Bone marrow smear:
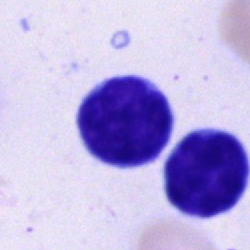Specimen: bone marrow smear.
Cell type: lymphocyte.
Lineage: lymphoid.